Bone marrow smear.
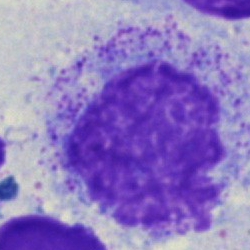 Specimen: bone marrow aspirate smear.
Morphological class: myelocyte.